Peripheral blood smear
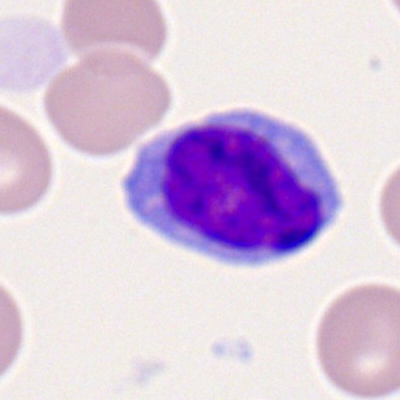 Q: What is shown here?
A: Typical lymphocyte.